250 by 250 pixels; bone marrow aspirate smear: 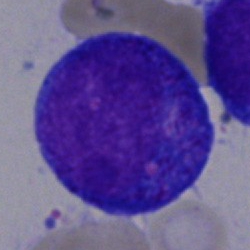 Impression — blast cell.